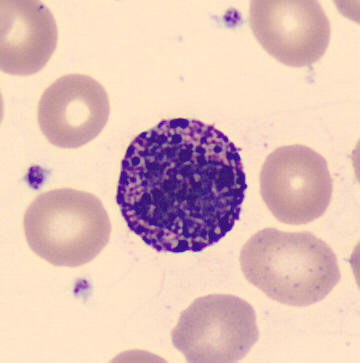

The cell shown is a basophilic granulocyte.